Bone marrow smear · 250 by 250 pixels: 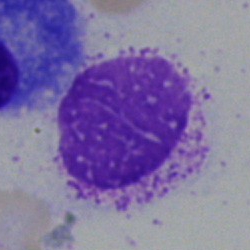 {"cell_type": "artefact"}